Bone marrow smear · cell of interest centered in the field:
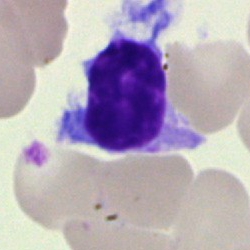Cell type — lymphocyte.